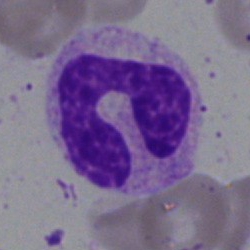

{"cell_type": "segmented neutrophil"}